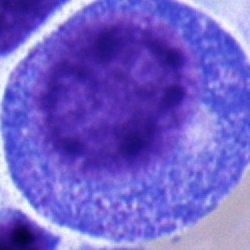 Q: What is shown here?
A: This is a promyelocyte.